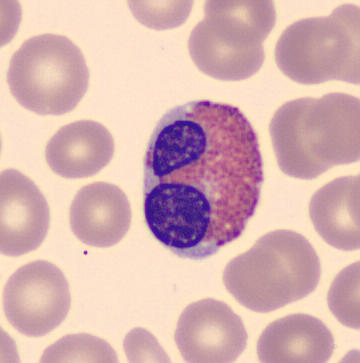 Peripheral blood film · cell of interest centered in the field · CellaVision DM96 digital cell image. Identified as an eosinophilic granulocyte.